Bone marrow smear · cell of interest centered in the field:
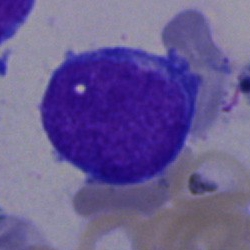

This is a blast cell.